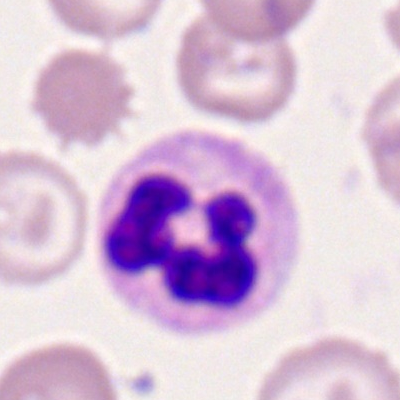

Cell at the center identified as a segmented neutrophil.